40× oil immersion; Pappenheim-stained; bone marrow aspirate smear.
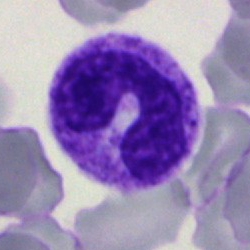

Q: What type of cell is this?
A: It is a stab cell.